Bone marrow aspirate smear: 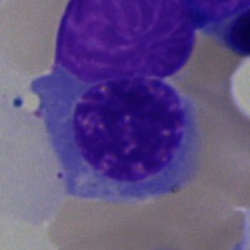

This is a nucleated red cell.